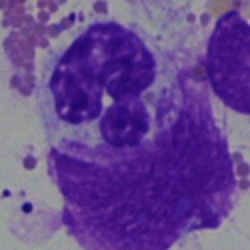Classification: segmented neutrophil.